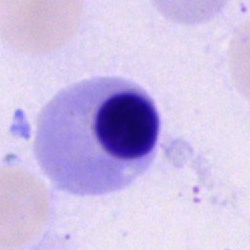

Showing a nucleated red blood cell.